Bone marrow aspirate smear
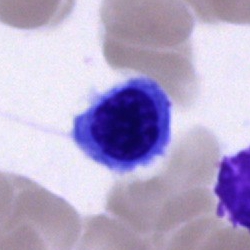
Impression → nucleated red blood cell.